Bone marrow smear
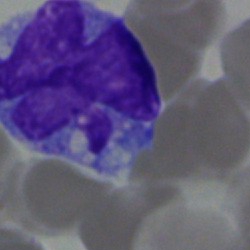

Cell — monocyte.